Cell of interest centered in the field; bone marrow aspirate smear; image size 250×250 — 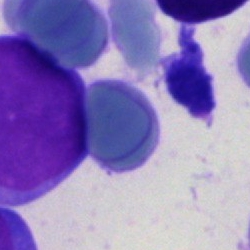

Morphology — blast cell.